Bone marrow smear: 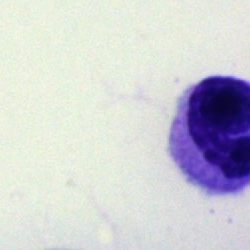 Morphological class = artefact.